Bone marrow smear · brightfield microscopy, 40× oil immersion · 250 by 250 pixels: 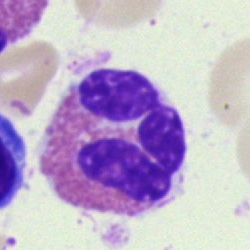
Eosinophilic granulocyte.